Bone marrow smear. May-Grünwald-Giemsa stain. 40× objective, oil immersion:
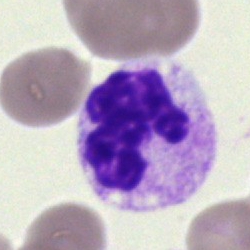
Morphology consistent with a neutrophil (segmented).